Bone marrow aspirate smear:
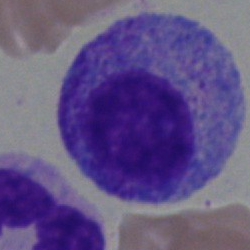 Q: What is shown here?
A: This is a myelocyte.